MGG-stained; bone marrow smear: 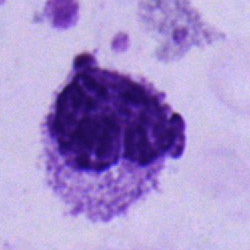 Showing a metamyelocyte.